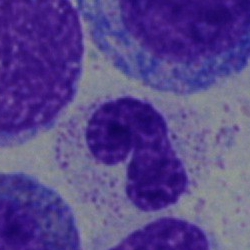
Bone marrow smear showing a stab cell.